Bone marrow smear. Field centered on one cell: 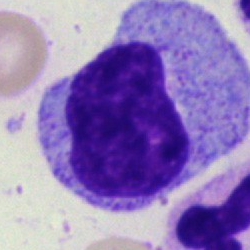

This is a progranulocyte.